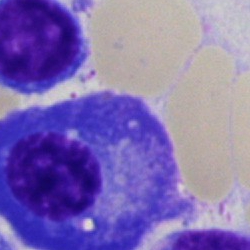

The morphological class is plasmacyte.